Cropped around one cell; bone marrow smear; May-Grünwald-Giemsa/Pappenheim stain — 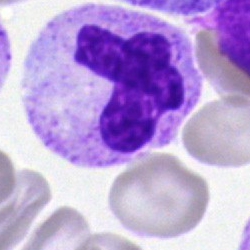 Specimen: bone marrow aspirate smear.
Classification: neutrophil (segmented).
Lineage: myeloid.